Bone marrow smear
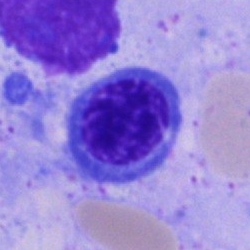Erythroblast.